Bone marrow aspirate smear
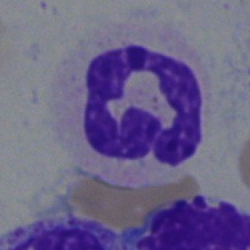
Cell type — polymorphonuclear neutrophil.